Bone marrow aspirate smear — 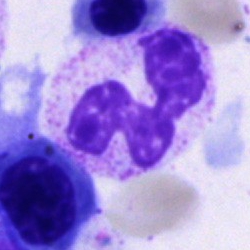

The classification is neutrophil (segmented).